Field centered on one cell; brightfield, 40× oil-immersion objective; bone marrow aspirate smear: 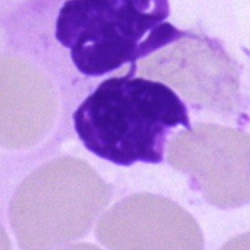Q: What is shown here?
A: This is a segmented neutrophil.